Bone marrow aspirate smear
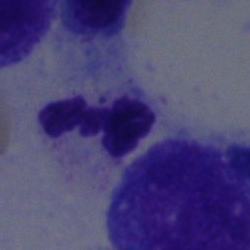

This is a neutrophil (segmented).